250×250 px. Bone marrow aspirate smear. 40× oil immersion:
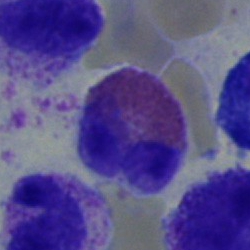 Q: What is the morphological classification of this cell?
A: Eosinophilic granulocyte.